Bone marrow smear — 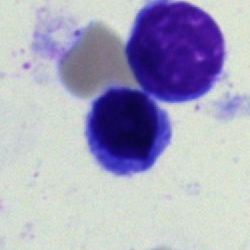 Cell — normoblast.